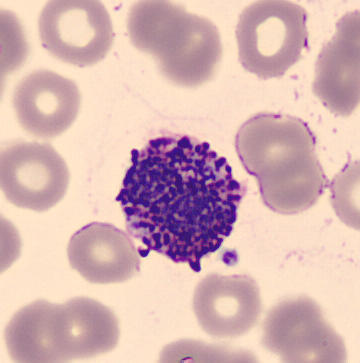Image: Peripheral blood smear. Identified as a basophil.